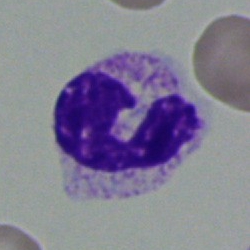 Q: What type of cell is this?
A: A band neutrophil.